250 by 250 pixels · bone marrow smear:
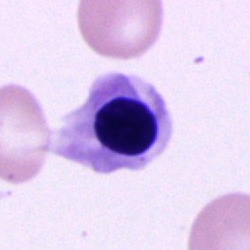The cell shown is an erythroblast.